Image size 250×250; bone marrow smear — 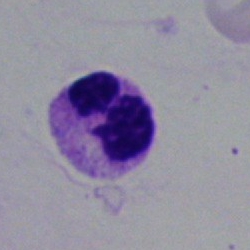Cell type: segmented neutrophil.